Bone marrow smear: 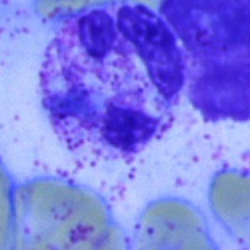

Q: Which cell type is shown here?
A: Polymorphonuclear neutrophil.